Cell of interest centered in the field · bone marrow aspirate smear · brightfield microscopy, 40× oil immersion — 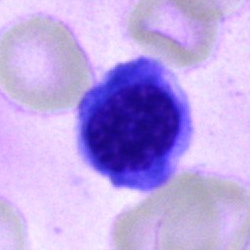
Cell: erythroblast.